Peripheral blood smear
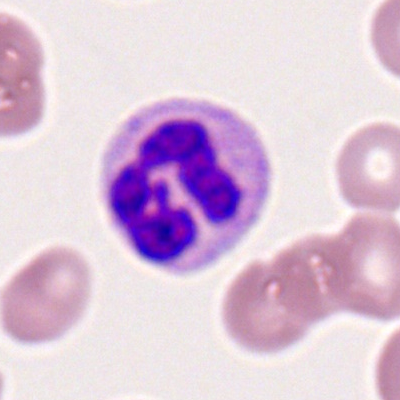 Neutrophil (segmented).